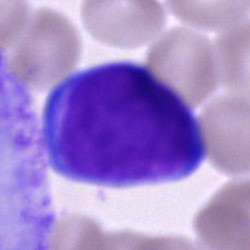 Cell at the center identified as a blast.